Bone marrow smear: 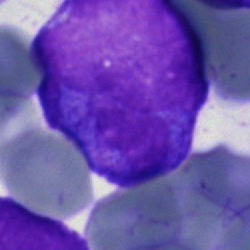
This is a blast.